Peripheral blood smear: 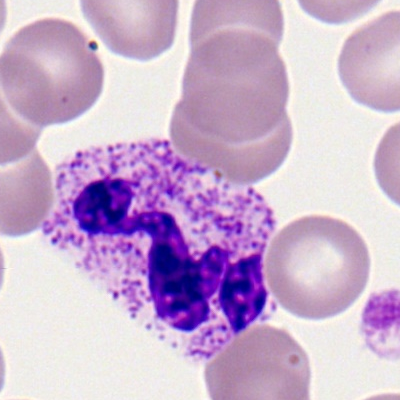The cell shown is a polymorphonuclear neutrophil.